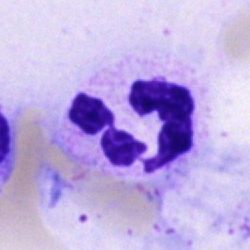
Bone marrow smear showing a neutrophil (segmented).